Peripheral blood film — 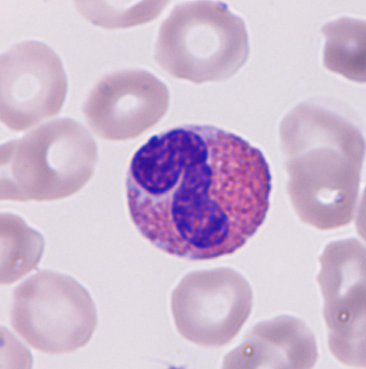
An eosinophil.